Cell of interest centered in the field · brightfield, 40× oil-immersion objective · bone marrow smear — 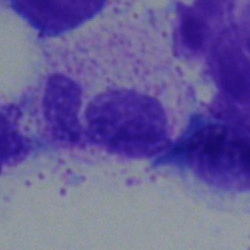 Classification: neutrophil (segmented).